250×250. Bone marrow smear: 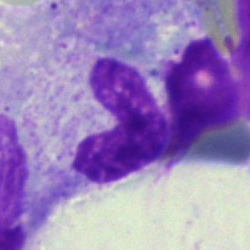

Q: What is shown here?
A: This is an artifact.